Bone marrow aspirate smear; 250×250.
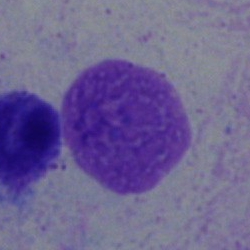 Morphological class = artifact.